250×250. Bone marrow smear. Cropped around one cell: 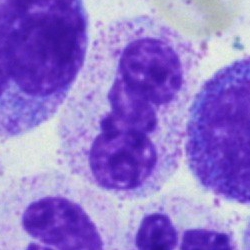Neutrophil (segmented).